250×250 px. Bone marrow aspirate smear: 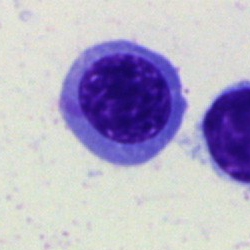 Nucleated red blood cell.